Brightfield, 40× oil-immersion objective; bone marrow smear — 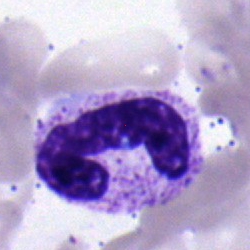 Cell type = stab cell.